250 by 250 pixels; brightfield microscopy, 40× oil immersion; bone marrow smear — 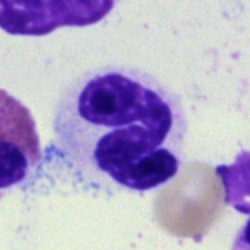 Morphological class — polymorphonuclear neutrophil.